Bone marrow smear — 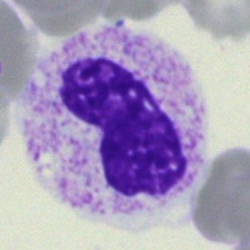A band neutrophil.